Bone marrow aspirate smear · field centered on one cell — 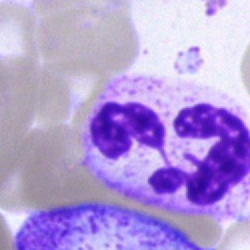 This is a neutrophil (segmented).